Bone marrow aspirate smear.
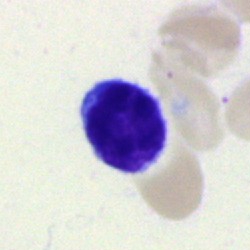

Cell: lymphocyte.